Bone marrow aspirate smear: 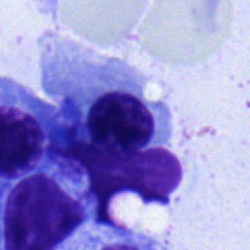A nucleated red cell.